Bone marrow smear
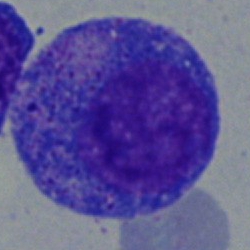
Q: What type of cell is this?
A: Promyelocyte.